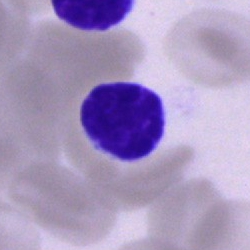
Q: What is the morphological classification of this cell?
A: It is a lymphocyte.